400 by 400 pixels; peripheral blood smear; cell of interest centered in the field
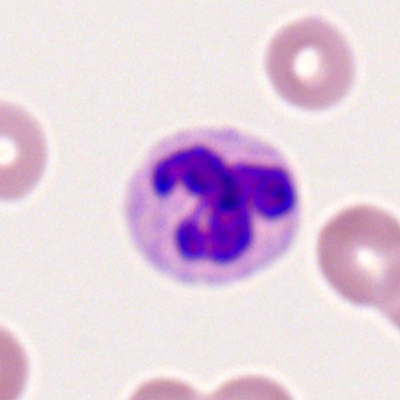
Impression → neutrophil (segmented).